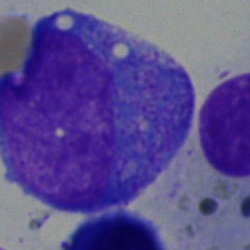
Bone marrow smear showing a progranulocyte.